Field centered on one cell; bone marrow smear.
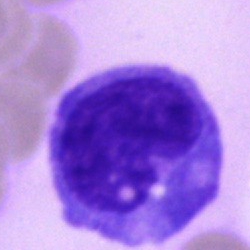
Q: What is shown here?
A: Monocyte.